Bone marrow smear: 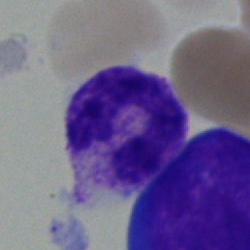Morphology → segmented neutrophil.